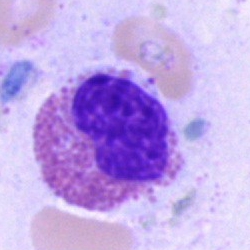 {"cell_type": "eosinophilic granulocyte"}